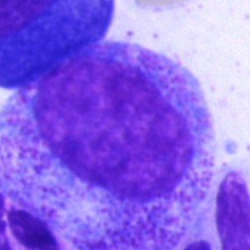 Showing a promyelocyte.